Bone marrow aspirate smear. May-Grünwald-Giemsa/Pappenheim stain. 250×250 px.
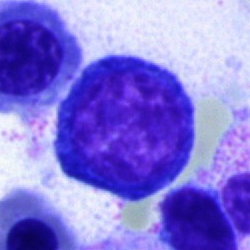

Classification — normoblast.